Bone marrow smear; 250×250
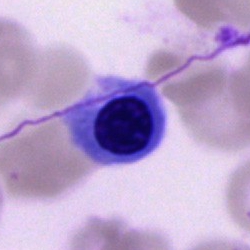

Q: What cell is this?
A: Nucleated red cell.